Pappenheim-stained. Bone marrow smear. Brightfield microscopy, 40× oil immersion:
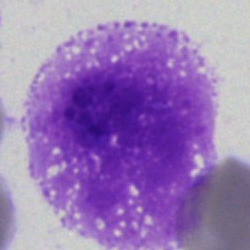 Artifact.